Bone marrow aspirate smear — 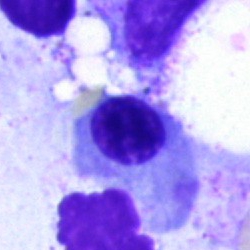 Classification: nucleated red cell.